Bone marrow aspirate smear.
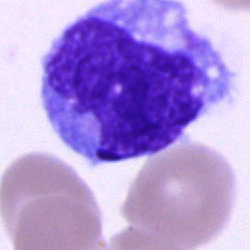

The cell shown is a monocyte.